Bone marrow smear — 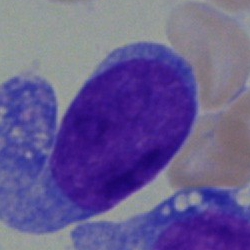

Showing a blast.